Peripheral blood film. Romanowsky-stained — 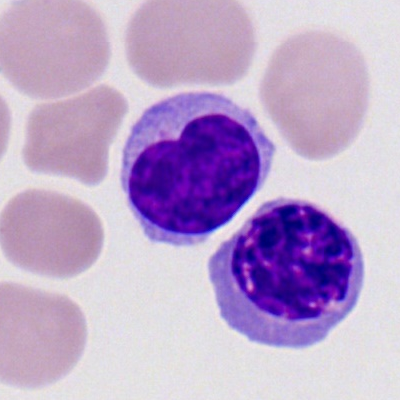A typical lymphocyte.